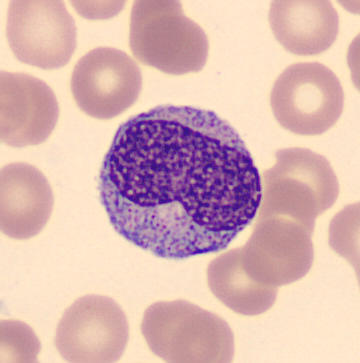 Image: CellaVision DM96. Peripheral blood smear. Cropped around one cell.
Cell = progranulocyte.